Bone marrow aspirate smear.
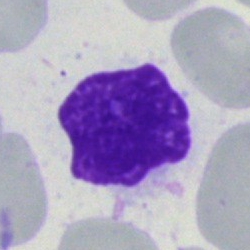

Classification: artefact.